Bone marrow smear.
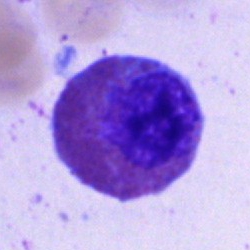

Specimen: bone marrow aspirate smear.
Morphological class: eosinophil.
Lineage: myeloid.